Bone marrow aspirate smear; 40× objective, oil immersion — 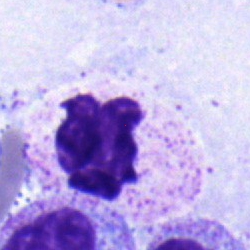

Morphology consistent with a segmented neutrophil.